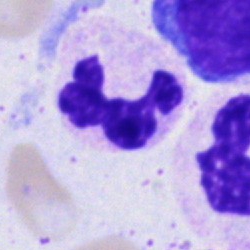 Single-cell crop from a bone marrow smear: segmented neutrophil.